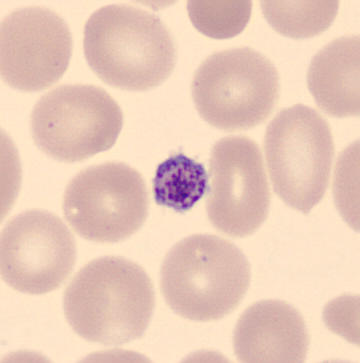 Image: Peripheral blood film. 360×363 px. Morphology → platelet.